Romanowsky-type stain. Field centered on one cell. Peripheral blood film — 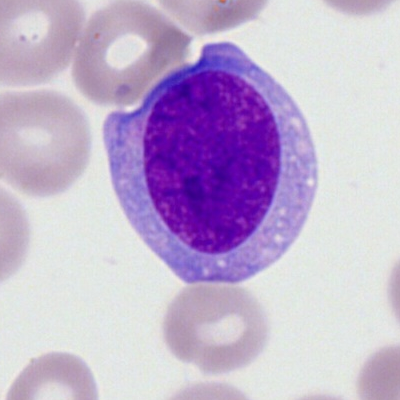

Myeloid blast.